Bone marrow smear. Cropped around one cell.
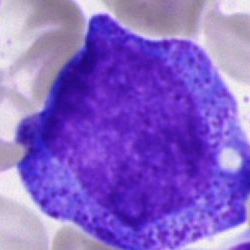 Morphology — progranulocyte.